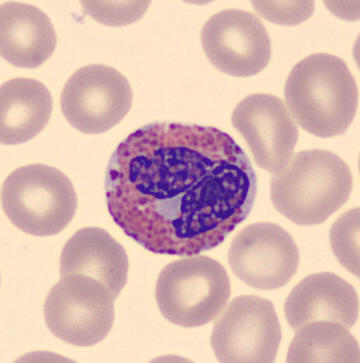 Cell type: eosinophilic granulocyte.